Bone marrow smear
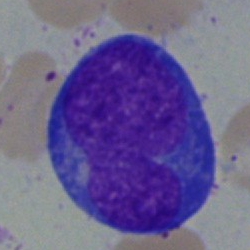 Cell type: blast cell.